Bone marrow smear.
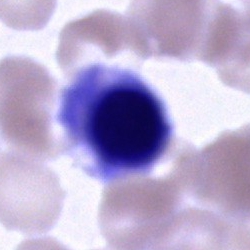

Cell type: erythroblast.